Brightfield, 40× oil-immersion objective. Bone marrow aspirate smear. Image size 250×250:
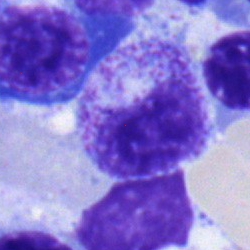Specimen: bone marrow smear.
Cell type: metamyelocyte.
Lineage: myeloid.